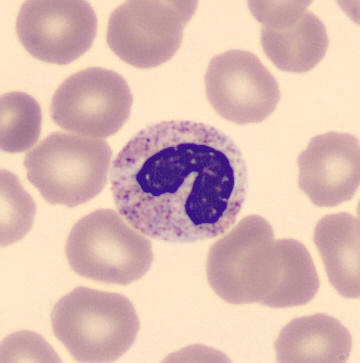

Preparation: Peripheral blood film; May-Grünwald-Giemsa-stained; 360×363 px. {"cell_type": "stab cell"}